Bone marrow smear.
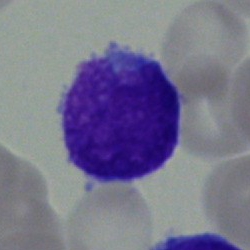 {"cell_type": "blast"}